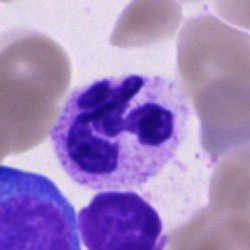Classification = polymorphonuclear neutrophil.